Bone marrow smear
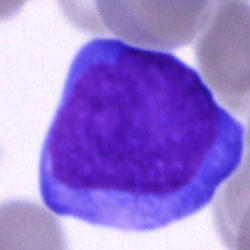 {"cell_type": "blast"}